Bone marrow aspirate smear:
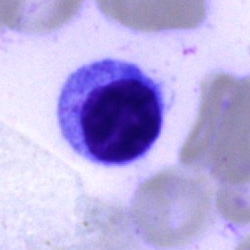 Morphology — lymphocyte.